Peripheral blood smear — 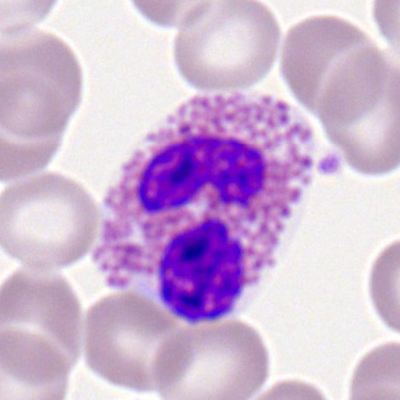
Morphological class — eosinophil.